40× oil immersion · 250×250 px · bone marrow aspirate smear — 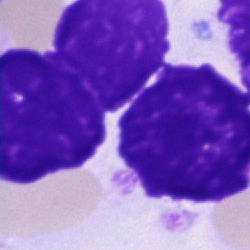The morphological class is artefact.